Bone marrow smear.
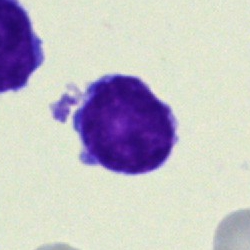Cell: lymphocyte.